100× objective, oil immersion. Romanowsky-type stain. Peripheral blood film
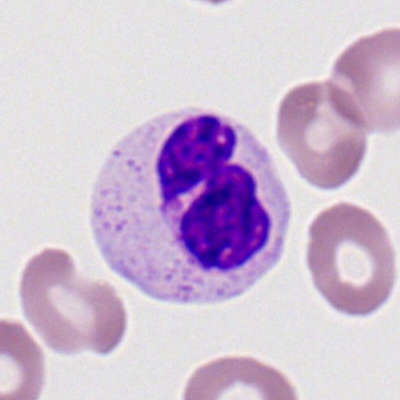

The cell shown is a polymorphonuclear neutrophil.